40× oil immersion · bone marrow smear · 250×250 px — 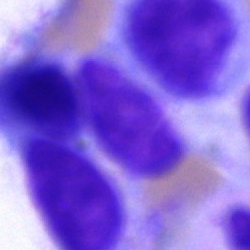
Classification — artefact.